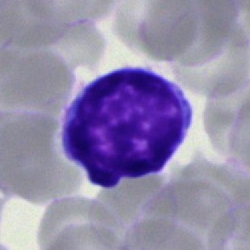Cell type = lymphocyte.